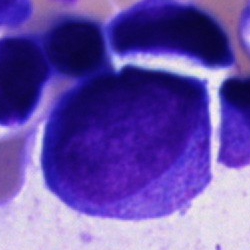

Specimen: bone marrow smear.
Cell: blast cell.